250 by 250 pixels. Bone marrow smear — 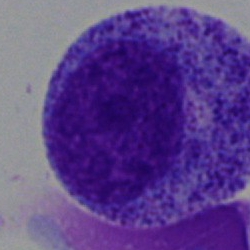Impression — promyelocyte.